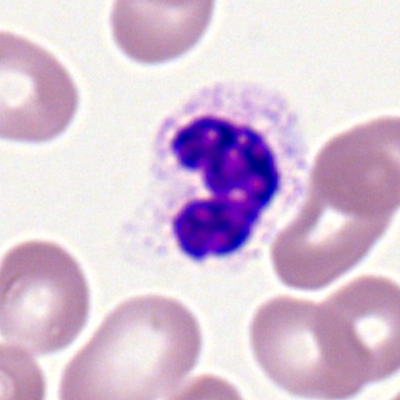

Q: Identify the cell.
A: Neutrophil (segmented).